Bone marrow smear — 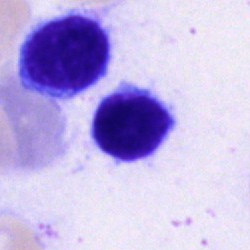 The cell shown is a lymphocyte.